Bone marrow aspirate smear. Brightfield, 40× oil-immersion objective: 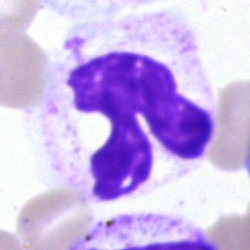
Classification — artifact.